Brightfield, 40× oil-immersion objective · bone marrow smear: 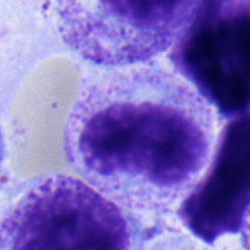 Showing a band neutrophil.